Bone marrow smear.
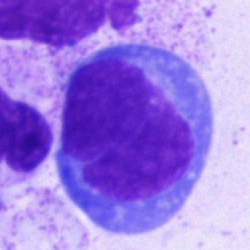
Impression → blast cell.